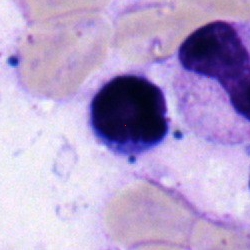Bone marrow smear showing a lymphocyte.